Bone marrow aspirate smear · 40× objective, oil immersion: 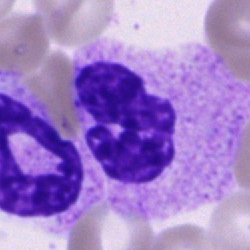
Showing a neutrophil (segmented).